Bone marrow aspirate smear
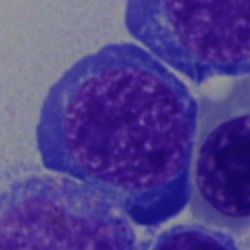Specimen: bone marrow aspirate smear.
Morphological class: nucleated red cell.